250 by 250 pixels. Bone marrow smear:
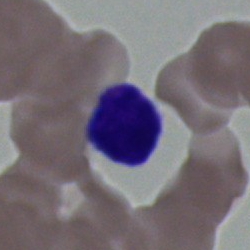
Specimen: bone marrow aspirate smear.
Morphological class: lymphocyte.
Lineage: lymphoid.